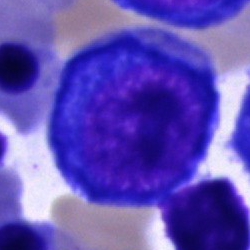

Q: What type of cell is this?
A: A proerythroblast.